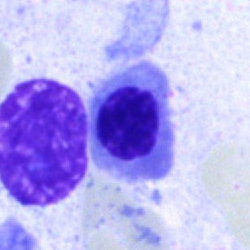 Morphology — nucleated red cell.